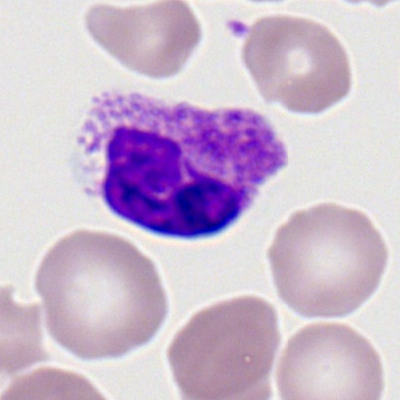 Morphological class — basophil.